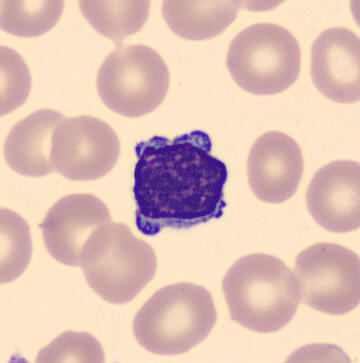
Morphological class = lymphocyte.